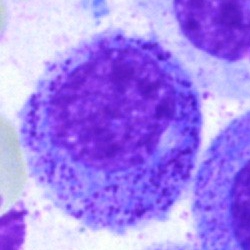 Bone marrow smear showing a myelocyte.